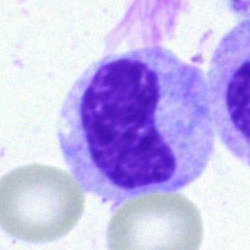Cell type = stab cell.